May-Grünwald-Giemsa/Pappenheim stain. Bone marrow aspirate smear:
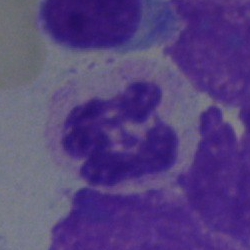 Polymorphonuclear neutrophil.